Bone marrow smear: 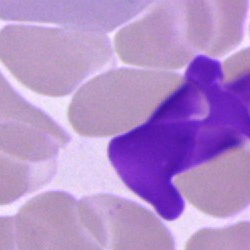Cell type — unidentifiable cell.